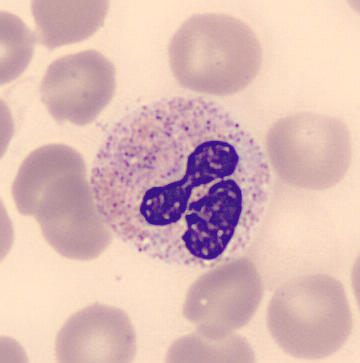

Image: May-Grünwald-Giemsa-stained.

Specimen: peripheral blood smear.
Cell: polymorphonuclear neutrophil.